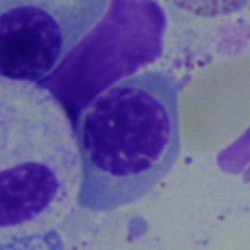Cell type — nucleated red cell.